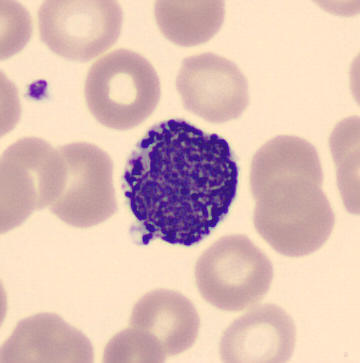{"cell_type": "basophil", "lineage": "myeloid"}

Preparation: Peripheral blood smear.